Bone marrow smear. MGG-stained
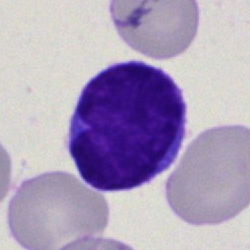 Specimen: bone marrow aspirate smear.
Cell: lymphocyte.
Lineage: lymphoid.